Bone marrow smear · Pappenheim-stained — 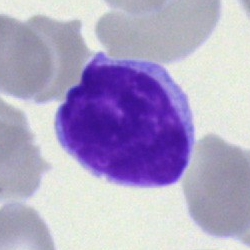The cell is lymphocyte.